M8 digital microscope (Precipoint), 100× oil immersion · peripheral blood film:
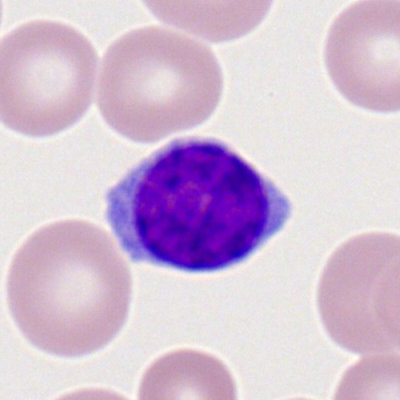 Morphology consistent with a typical lymphocyte.